Bone marrow aspirate smear.
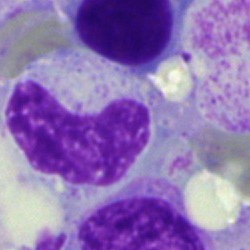

Showing a metamyelocyte.